Single-cell crop · bone marrow aspirate smear
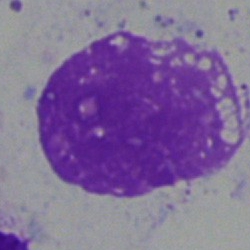 Cell type — artefact.